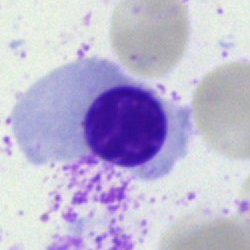An erythroblast.